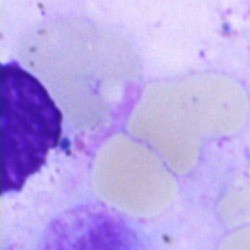

Morphological class — artifact.